Bone marrow aspirate smear: 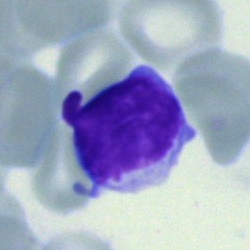
This is a lymphocyte.